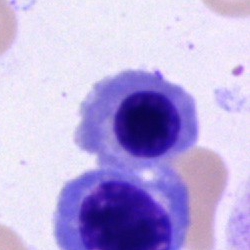 Q: Which cell type is shown here?
A: Normoblast.